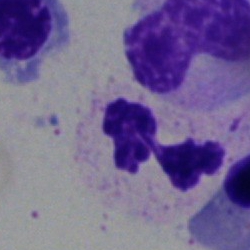Q: Which cell type is shown here?
A: Neutrophil (segmented).